Bone marrow smear:
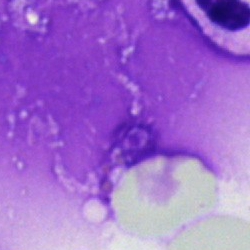

Cell type — artifact.